Bone marrow smear.
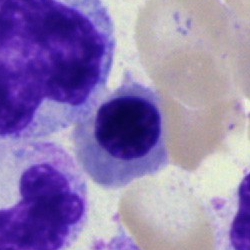
Specimen: bone marrow smear.
Cell: nucleated red blood cell.